Bone marrow aspirate smear — 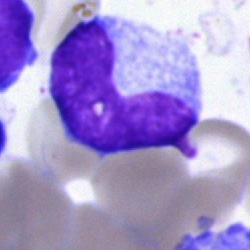

The cell shown is a neutrophil (band).